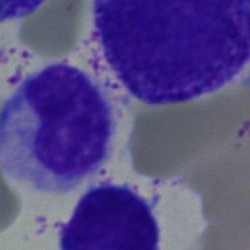

A metamyelocyte.